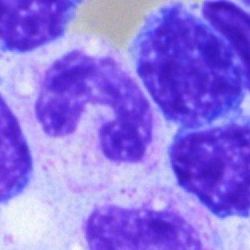 Impression → polymorphonuclear neutrophil.